Field centered on one cell. 250 by 250 pixels. Bone marrow smear:
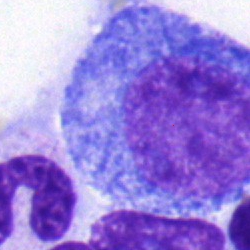 The cell shown is a promyelocyte.